Cell of interest centered in the field. 250 by 250 pixels. Bone marrow smear:
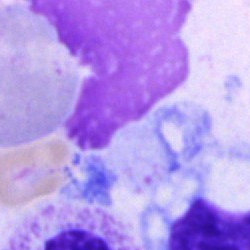An artefact.